Cropped around one cell; bone marrow aspirate smear: 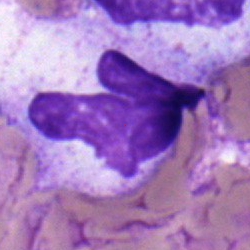 Q: Identify the cell.
A: A neutrophil (band).